Bone marrow smear.
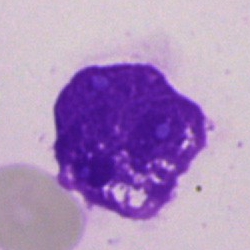

Cell: artifact.